Bone marrow smear: 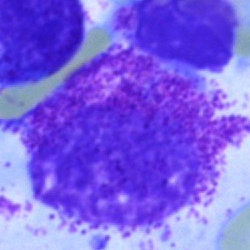Cell — myelocyte.